Bone marrow smear:
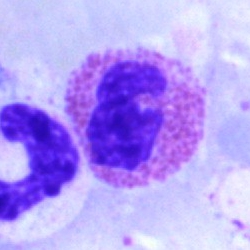The cell is eosinophil.